Peripheral blood film.
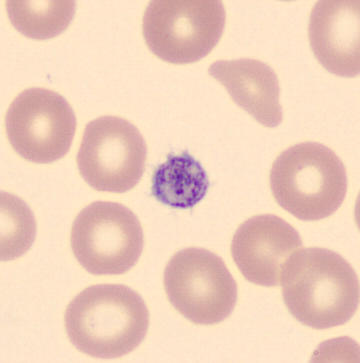 Q: What is this?
A: A platelet (thrombocyte).